Bone marrow aspirate smear. MGG-stained:
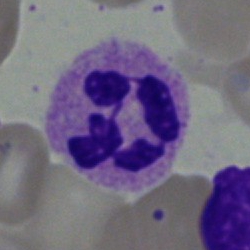 Impression → segmented neutrophil.